Peripheral blood film:
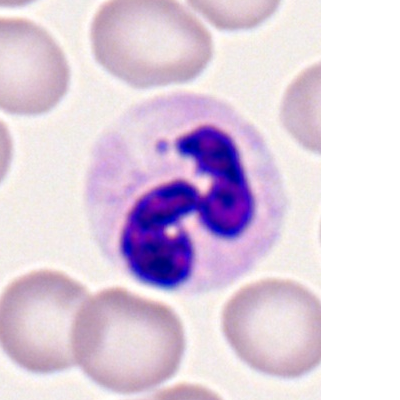 Cell: polymorphonuclear neutrophil.